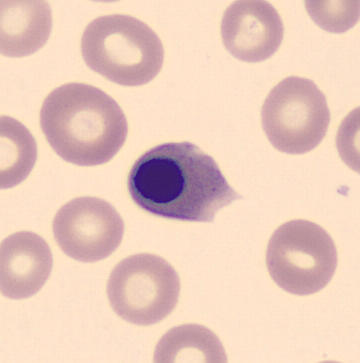

Morphology consistent with a nucleated red blood cell. Peripheral blood film.